Bone marrow smear — 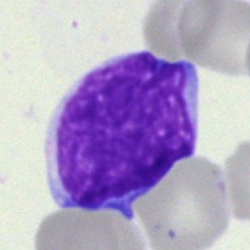 Classification = blast.